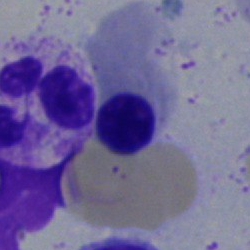Q: What is shown here?
A: It is a nucleated red cell.